Bone marrow aspirate smear: 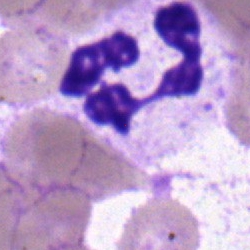 Morphological class: segmented neutrophil.